Bone marrow aspirate smear: 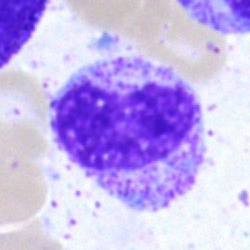
A metamyelocyte.